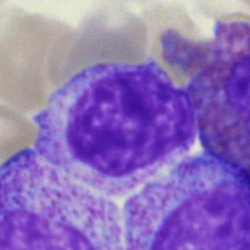 Cell type — myelocyte.